Peripheral blood film.
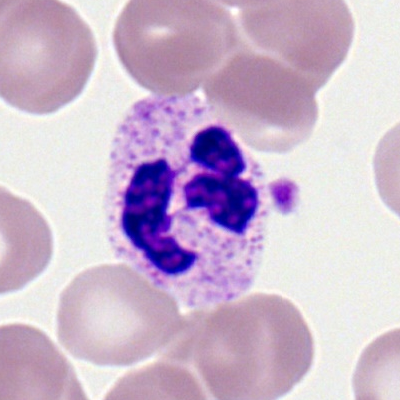Cell = neutrophil (segmented).